Bone marrow aspirate smear: 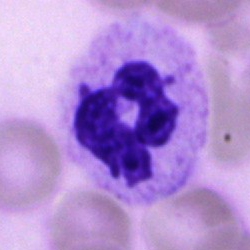The cell shown is a neutrophil (segmented).